Bone marrow smear · image size 250×250 — 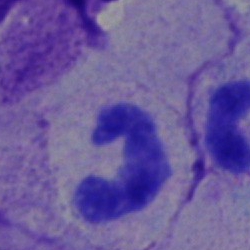

Specimen: bone marrow smear.
Cell type: band neutrophil.